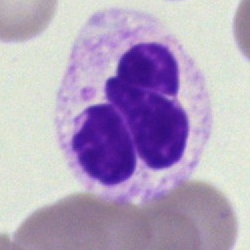

Classification = neutrophil (segmented).